Bone marrow smear. May-Grünwald-Giemsa/Pappenheim stain. Single-cell crop: 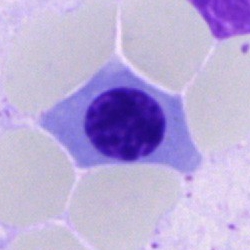This is a nucleated red blood cell.